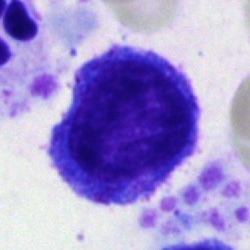Morphological class — promyelocyte.